Bone marrow aspirate smear · 40× objective, oil immersion.
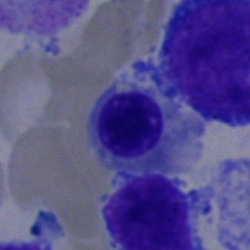 Q: What is shown here?
A: An erythroblast.